Bone marrow smear: 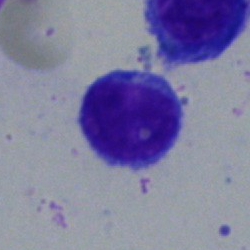Morphology → lymphocyte.